Bone marrow smear — 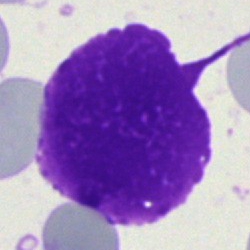

Morphology → artifact.